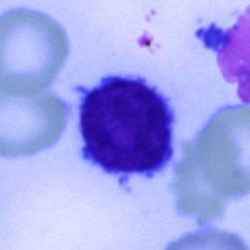
Morphological class = lymphocyte.